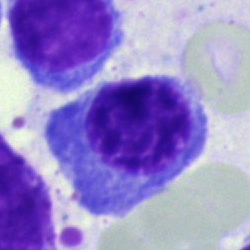
Morphology — normoblast.